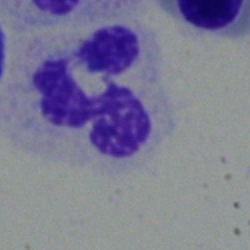The cell shown is a monocyte.